Bone marrow aspirate smear: 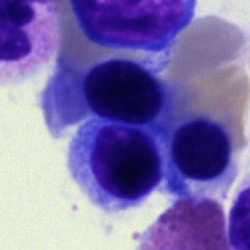Cell: erythroblast.